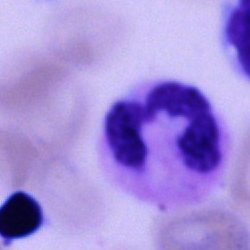 Classification: segmented neutrophil.